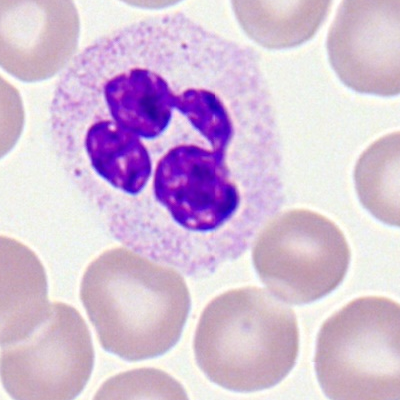

{"cell_type": "neutrophil (segmented)", "lineage": "myeloid"}